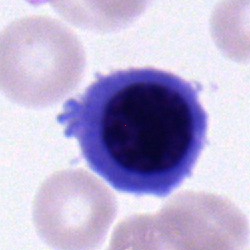 Impression → erythroblast.